Bone marrow smear. Brightfield microscopy, 40× oil immersion
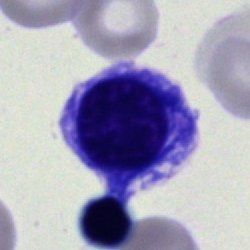

Morphological class = normoblast.